Bone marrow smear · 250×250 px.
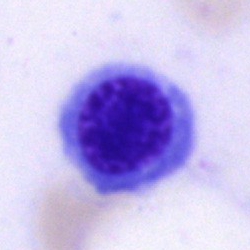

The classification is normoblast.